Peripheral blood film
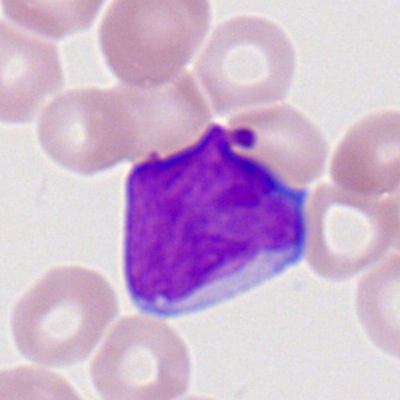
Morphology consistent with a myeloid blast.